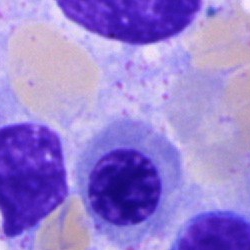

Cell at the center identified as an erythroblast.